Bone marrow smear; brightfield, 40× oil-immersion objective — 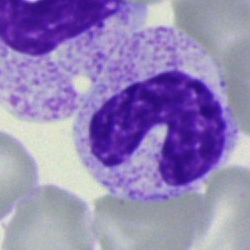 Q: Which cell type is shown here?
A: Neutrophil (band).